Bone marrow smear.
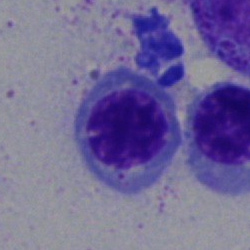
Showing a nucleated red blood cell.